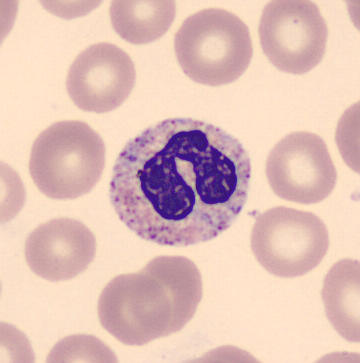
Neutrophil (band).